Cropped around one cell; bone marrow smear.
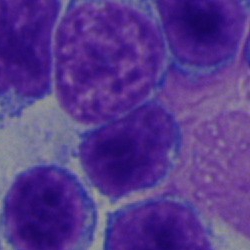

This is a lymphocyte.